Image size 250×250 · bone marrow smear — 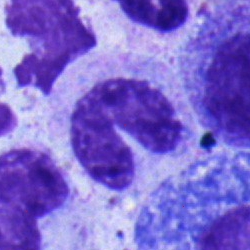 Q: Identify the cell.
A: It is a band neutrophil.